Peripheral blood film:
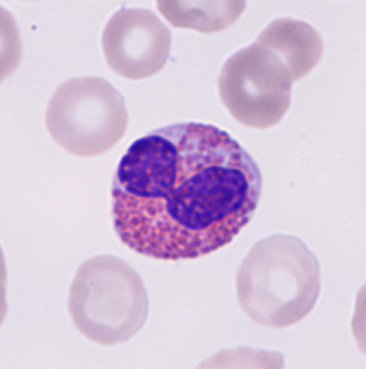

The cell shown is an eosinophil.